Bone marrow aspirate smear
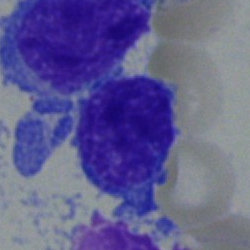 Lymphocyte.